Brightfield, 40× oil-immersion objective · bone marrow aspirate smear:
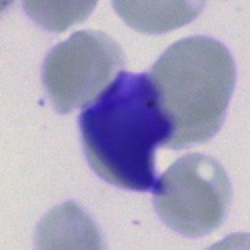
Classification: lymphocyte.